250×250 px · bone marrow smear · 40× oil immersion:
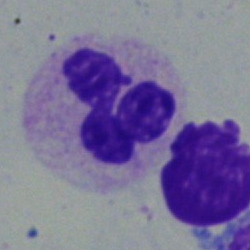 Neutrophil (segmented).